Pappenheim-stained; bone marrow smear; 40× objective, oil immersion — 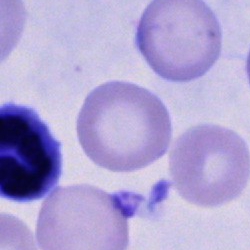 Cell type = unidentifiable cell.